Bone marrow smear — 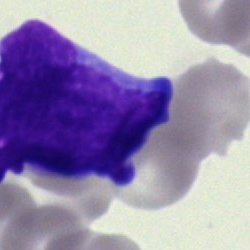Showing a blast.